Bone marrow smear; 40× objective, oil immersion
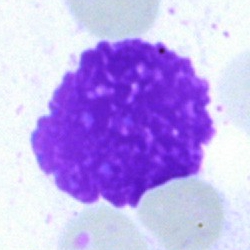Specimen: bone marrow aspirate smear.
Cell: artefact.